Pappenheim-stained · bone marrow aspirate smear:
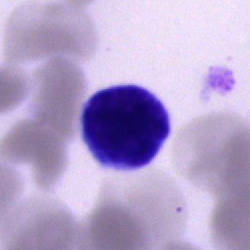Cell at the center identified as a lymphocyte.